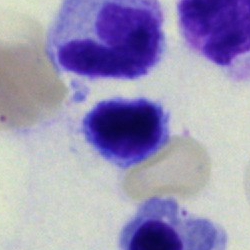

Q: What cell is this?
A: This is a lymphocyte.